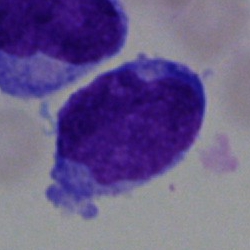Morphology → blast.